May-Grünwald-Giemsa stain; bone marrow aspirate smear; 250 by 250 pixels.
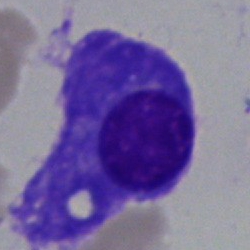Cell at the center identified as a plasmacyte.